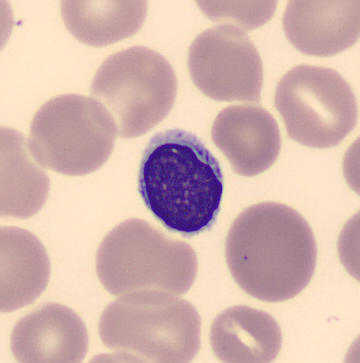

Acquisition: Peripheral blood film.
A lymphocyte.